Bone marrow aspirate smear · May-Grünwald-Giemsa/Pappenheim stain — 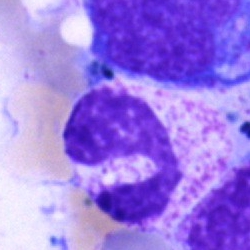
Morphology consistent with a neutrophil (segmented).